Bone marrow aspirate smear; Pappenheim-stained; brightfield microscopy, 40× oil immersion:
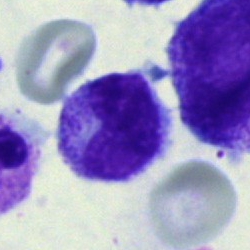Specimen: bone marrow smear.
Classification: metamyelocyte.